40× objective, oil immersion; bone marrow smear — 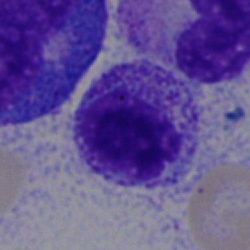

Morphological class — myelocyte.